Bone marrow aspirate smear: 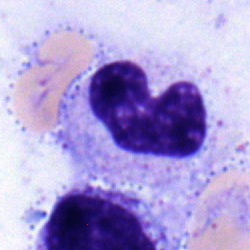

Q: What is the morphological classification of this cell?
A: This is a band-form neutrophil.